Bone marrow smear:
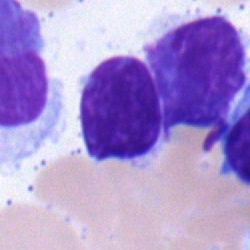This is a lymphocyte.